Bone marrow aspirate smear; 40× objective, oil immersion:
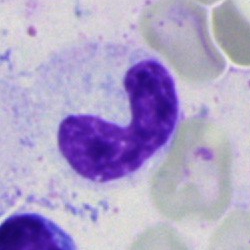 Classification: band neutrophil.